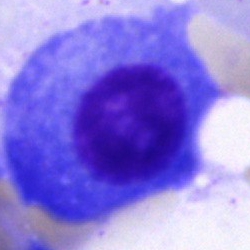

Single-cell crop from a bone marrow smear: plasma cell.